Bone marrow aspirate smear:
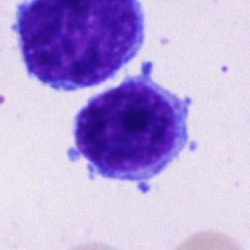

{"cell_type": "lymphocyte", "lineage": "lymphoid"}